250×250 · bone marrow aspirate smear · brightfield microscopy, 40× oil immersion
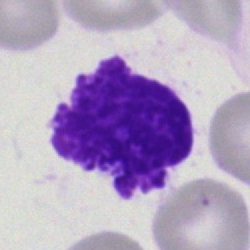

Q: What is shown here?
A: This is an artefact.